Single-cell crop; bone marrow aspirate smear
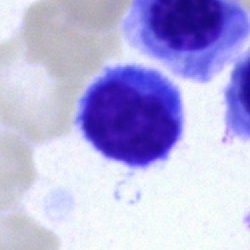 A lymphocyte.